Bone marrow aspirate smear · 40× objective, oil immersion · cropped around one cell:
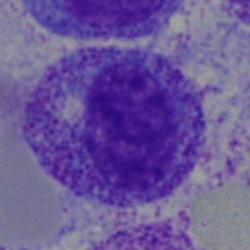

Morphology consistent with a myelocyte.